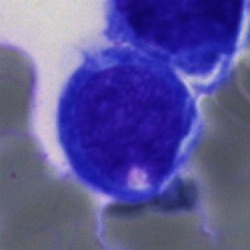Single-cell crop from a bone marrow smear: blast.